Single-cell crop · bone marrow smear · May-Grünwald-Giemsa/Pappenheim stain: 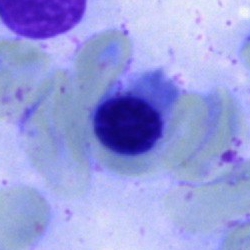
{"cell_type": "erythroblast", "lineage": "erythroid"}